Brightfield, 40× oil-immersion objective. Bone marrow smear: 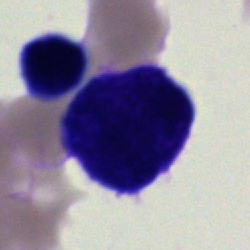 Morphology consistent with an artifact.